Bone marrow smear:
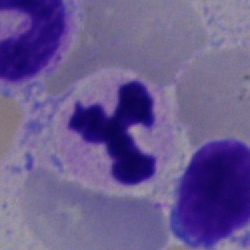
Cell: segmented neutrophil.